Romanowsky stain · peripheral blood smear.
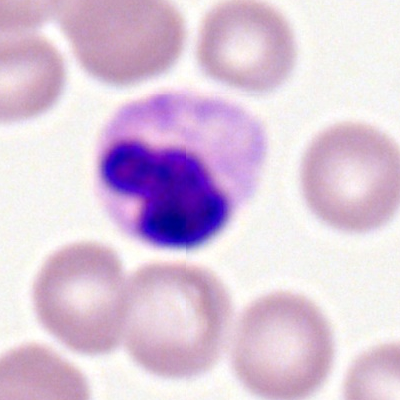
Q: Identify the cell.
A: It is a polymorphonuclear neutrophil.